Bone marrow smear: 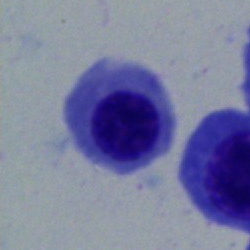 Cell type = normoblast.